Bone marrow aspirate smear — 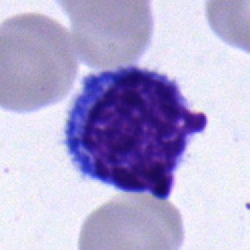

Cell at the center identified as a lymphocyte.